Peripheral blood film
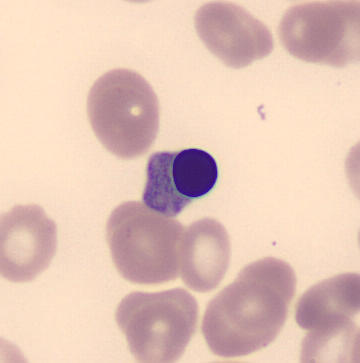 The cell shown is a normoblast.